Bone marrow aspirate smear.
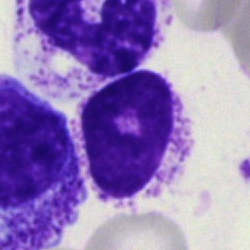This is an artifact.